Bone marrow smear; 40× objective, oil immersion
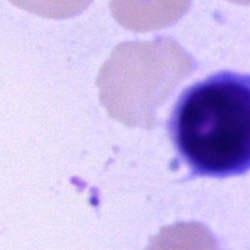
Classification = unidentifiable cell.